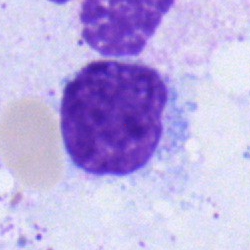

Lymphocyte.